Cell of interest centered in the field. Bone marrow aspirate smear. 250×250.
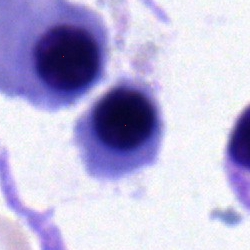

Q: Identify the cell.
A: It is an erythroblast.